Bone marrow aspirate smear: 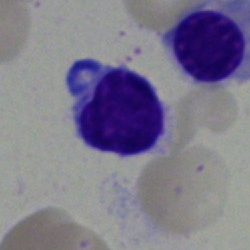
Classification — lymphocyte.